Brightfield, 40× oil-immersion objective · bone marrow smear — 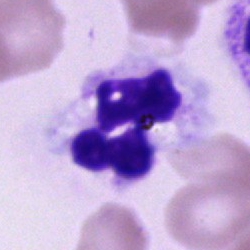

The cell is neutrophil (segmented).